Bone marrow aspirate smear · 40× objective, oil immersion.
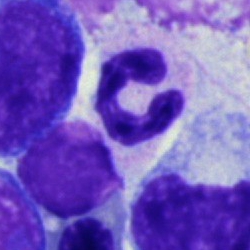

Cell = segmented neutrophil.